Brightfield, 40× oil-immersion objective; Pappenheim-stained; bone marrow smear:
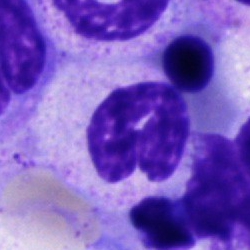
Specimen: bone marrow aspirate smear.
Cell: neutrophil (band).
Lineage: myeloid.